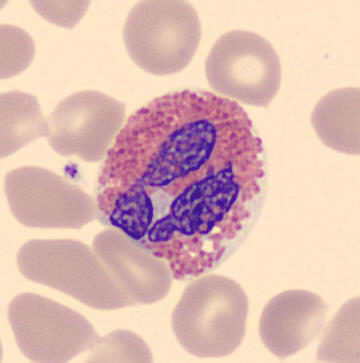

Identified as an eosinophilic granulocyte.